Cell of interest centered in the field; bone marrow aspirate smear — 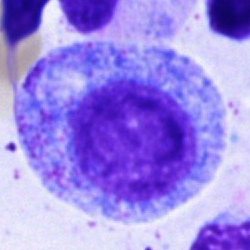Cell type — progranulocyte.